Bone marrow smear:
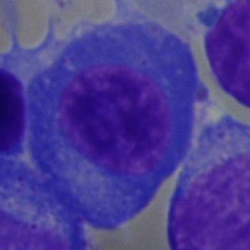This is a plasma cell.